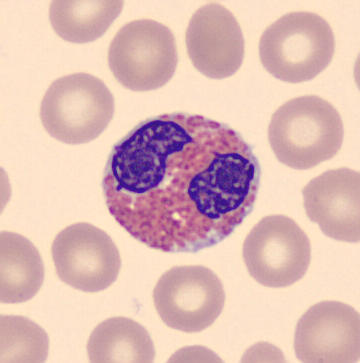Morphology → eosinophilic granulocyte.